Bone marrow aspirate smear
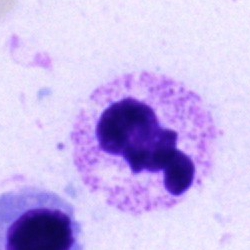This is a neutrophil (segmented).